Bone marrow smear:
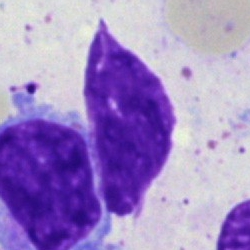 Cell type — artefact.